Bone marrow aspirate smear
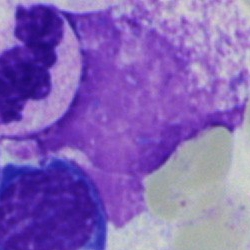
An artifact.